Pappenheim-stained · bone marrow aspirate smear
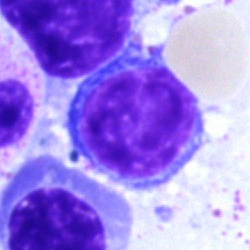 Morphology consistent with a lymphocyte.